Field centered on one cell · bone marrow aspirate smear · May-Grünwald-Giemsa stain
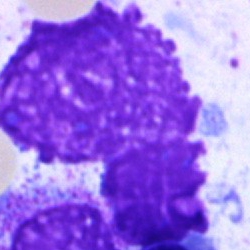

Cell type: artifact.